Bone marrow aspirate smear. Cropped around one cell. 40× objective, oil immersion:
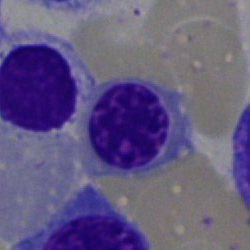

Specimen: bone marrow smear.
Cell type: normoblast.